250×250 px · bone marrow aspirate smear:
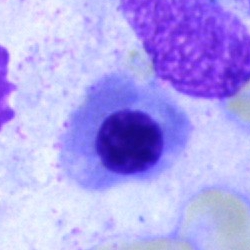

Cell type: normoblast.